Bone marrow aspirate smear; cropped around one cell; 40× objective, oil immersion.
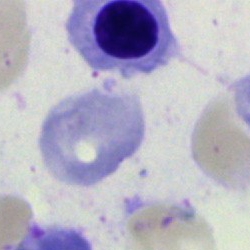

Morphology consistent with a nucleated red blood cell.